Single-cell crop · bone marrow aspirate smear · image size 250×250: 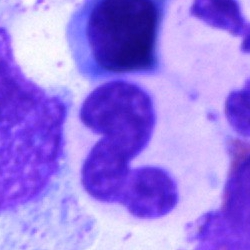 A band-form neutrophil.